Image size 250×250. Bone marrow aspirate smear. 40× oil immersion:
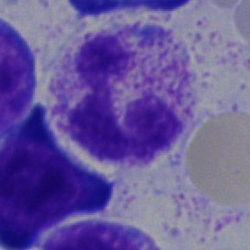Impression — neutrophil (segmented).